Bone marrow smear
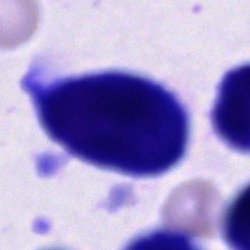
Cell: unidentifiable cell.